Bone marrow smear: 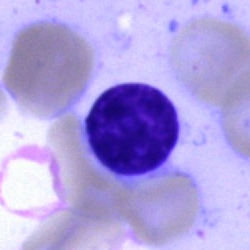Specimen: bone marrow smear.
Morphological class: lymphocyte.
Lineage: lymphoid.